Bone marrow smear
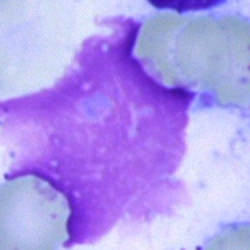Specimen: bone marrow aspirate smear.
Classification: artefact.